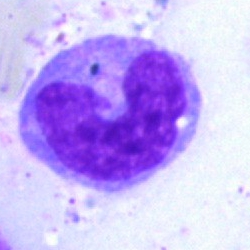A monocyte on a bone marrow smear.